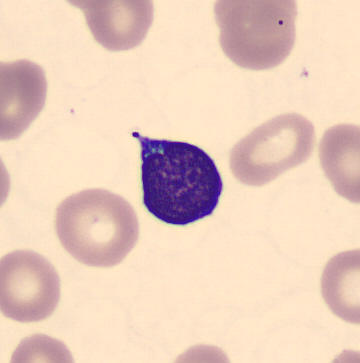

Morphology consistent with a lymphocyte.

Peripheral blood film.